250×250. Bone marrow smear: 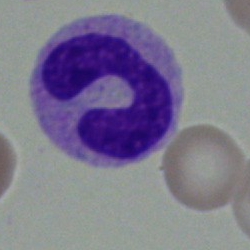Q: What is shown here?
A: This is a neutrophil (band).